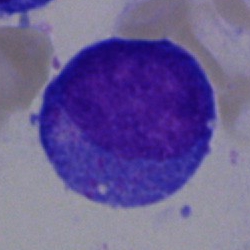 Cell: blast.